Bone marrow smear — 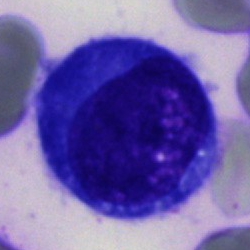

Q: Identify the cell.
A: Blast cell.